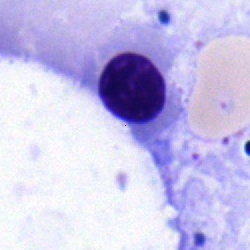Impression → erythroblast.